Bone marrow smear; MGG-stained
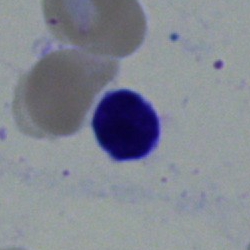Cell type — lymphocyte.